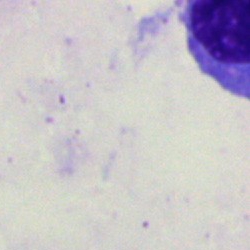 Classification — artifact.